Bone marrow smear. Single-cell crop:
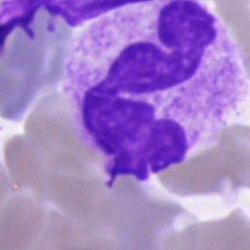

Cell type: segmented neutrophil.